Bone marrow smear
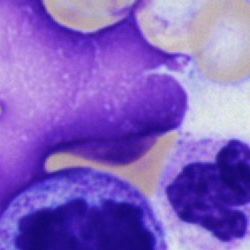Specimen: bone marrow smear.
Classification: artifact.